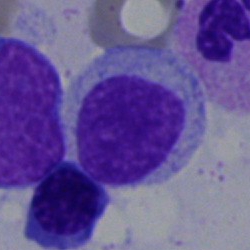
Impression — lymphocyte.